Bone marrow aspirate smear.
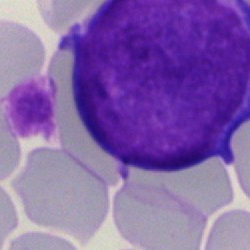

Morphology — blast.